Bone marrow smear.
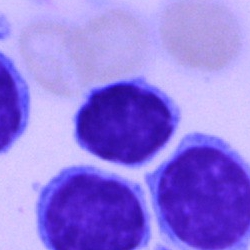 Q: What type of cell is this?
A: It is a lymphocyte.